Bone marrow smear: 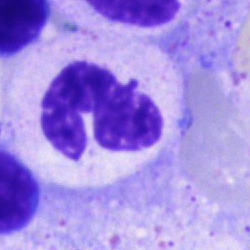

Specimen: bone marrow aspirate smear.
Classification: polymorphonuclear neutrophil.
Lineage: myeloid.